Bone marrow aspirate smear: 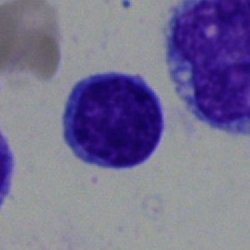 A lymphocyte.